Bone marrow smear; image size 250×250; single-cell crop:
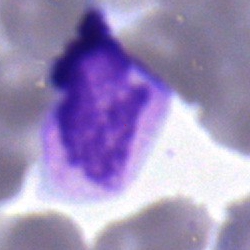 Q: What cell is this?
A: This is a metamyelocyte.